MGG-stained; brightfield microscopy, 40× oil immersion; bone marrow smear.
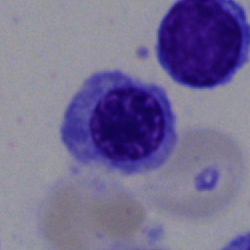

This is a nucleated red blood cell.